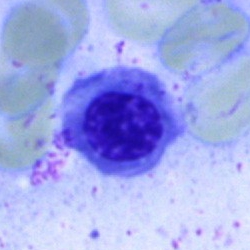Cell type — nucleated red cell.